Bone marrow smear
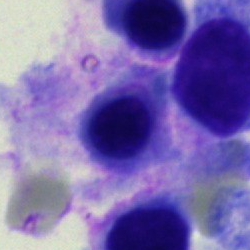An unidentifiable cell.